Bone marrow aspirate smear — 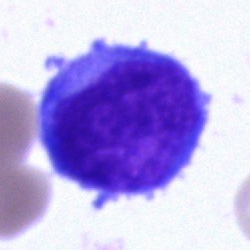{"cell_type": "blast"}